Bone marrow aspirate smear.
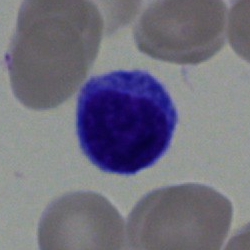A lymphocyte.